Bone marrow smear: 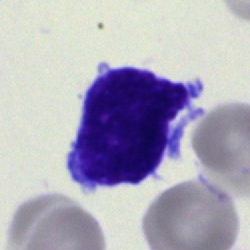

Cell type — blast.